Bone marrow aspirate smear.
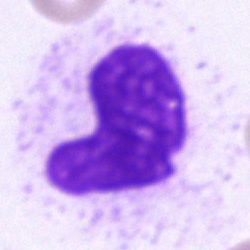

Cell type — artifact.